Bone marrow aspirate smear:
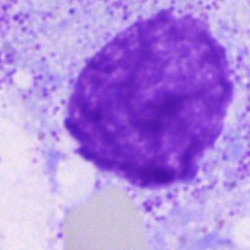

Morphology consistent with an artefact.